Bone marrow aspirate smear
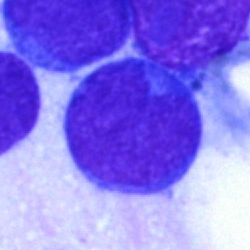Morphological class = blast.